Bone marrow aspirate smear — 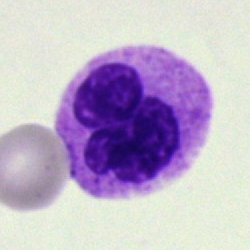 Q: What type of cell is this?
A: This is a neutrophil (segmented).